400×400 px. Field centered on one cell. Peripheral blood film — 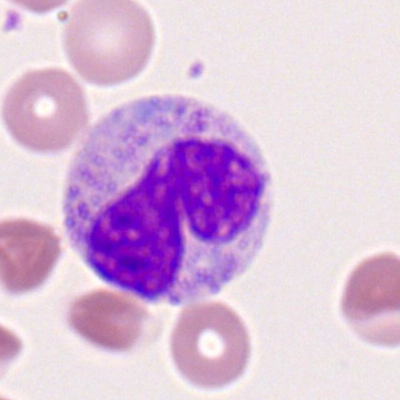This is a monocyte.